Bone marrow smear — 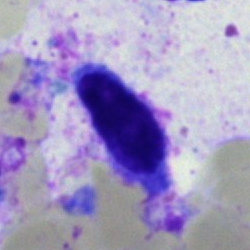 Morphology → artifact.